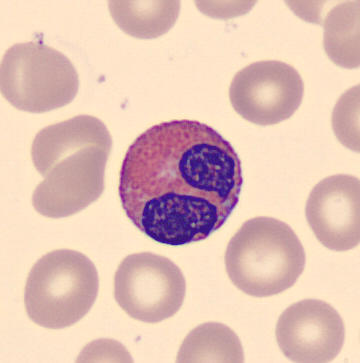

{"cell_type": "eosinophil", "lineage": "myeloid"}